Bone marrow smear — 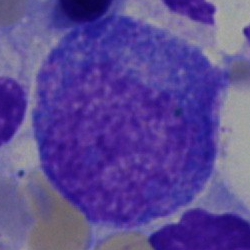 Morphological class: progranulocyte.